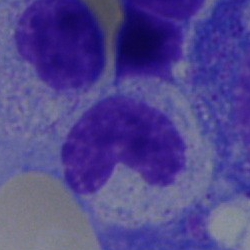

Metamyelocyte.